Brightfield microscopy, 40× oil immersion; cropped around one cell; bone marrow aspirate smear — 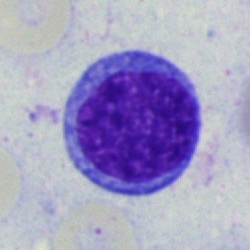This is a blast cell.